Bone marrow aspirate smear.
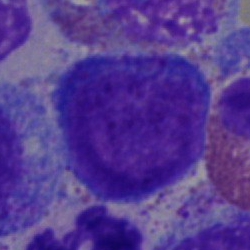
The cell is pronormoblast.